Bone marrow aspirate smear.
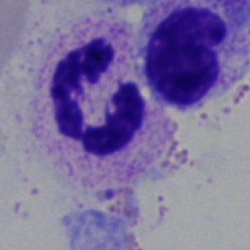Morphology → segmented neutrophil.